May-Grünwald-Giemsa stain; bone marrow aspirate smear:
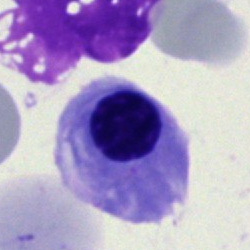 The cell is normoblast.